Bone marrow smear: 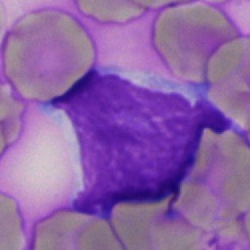

Morphology consistent with a lymphocyte.